Bone marrow smear; 250×250: 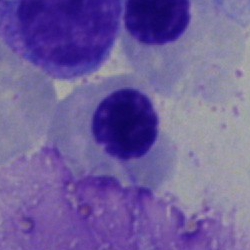{"cell_type": "erythroblast", "lineage": "erythroid"}